Bone marrow smear. 250×250 px. Single-cell crop: 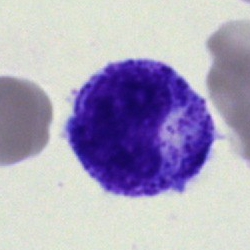{"cell_type": "progranulocyte", "lineage": "myeloid"}